Peripheral blood film — 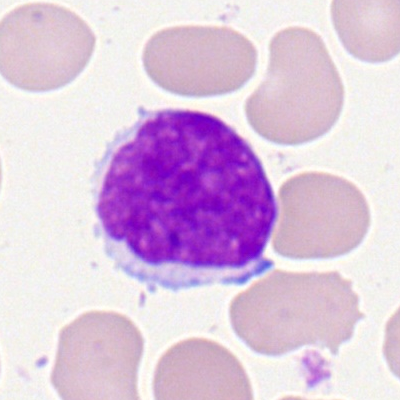 Specimen: peripheral blood film.
Classification: typical lymphocyte.
Lineage: lymphoid.